Bone marrow aspirate smear; single-cell crop
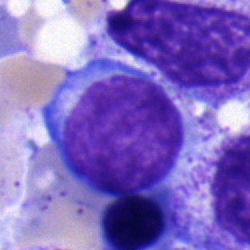{"cell_type": "blast cell"}